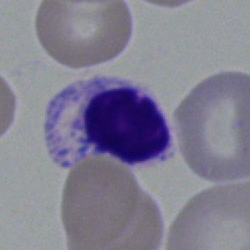Q: Identify the cell.
A: This is an erythroblast.